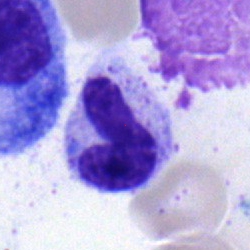Morphology → band neutrophil.